40× oil immersion · bone marrow smear:
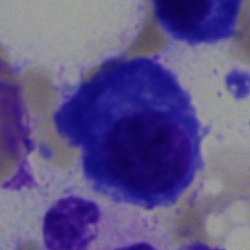
Showing a plasmacyte.